Bone marrow aspirate smear
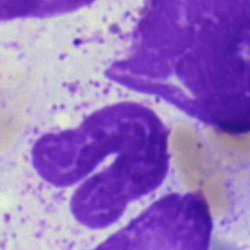 The cell is artefact.